Peripheral blood smear:
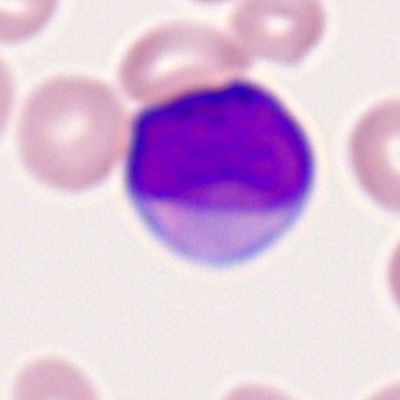 Q: Which cell type is shown here?
A: Myeloid blast.